Bone marrow smear; 40× objective, oil immersion.
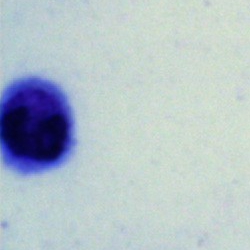

The morphological class is lymphocyte.